Bone marrow aspirate smear — 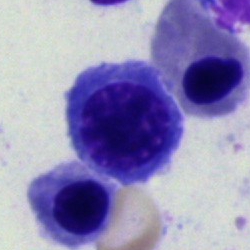
Q: What type of cell is this?
A: A normoblast.